Bone marrow smear.
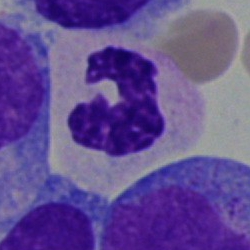Morphology consistent with a polymorphonuclear neutrophil.